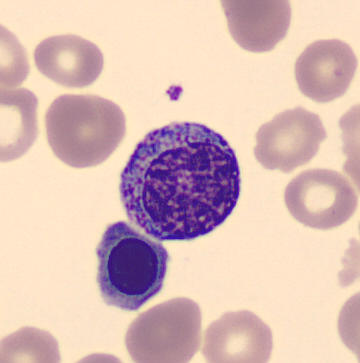
Automated cell imaging (CellaVision DM96); peripheral blood smear.
Q: Identify the cell.
A: This is a myelocyte.